Brightfield, 40× oil-immersion objective; bone marrow aspirate smear — 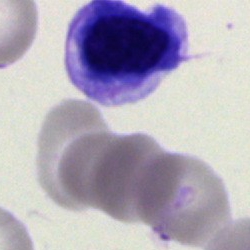 Morphological class: nucleated red blood cell.